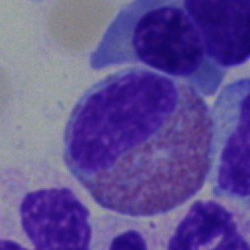

An eosinophil.